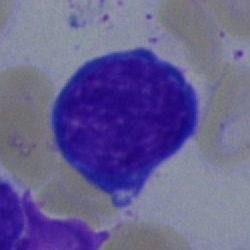 Q: Identify the cell.
A: Nucleated red cell.